Bone marrow aspirate smear: 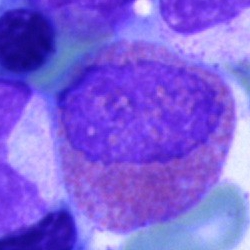 Q: What cell is this?
A: It is an eosinophil.